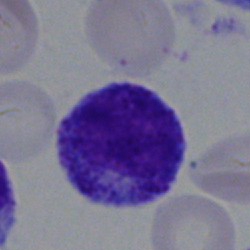Cell — progranulocyte.